Bone marrow smear.
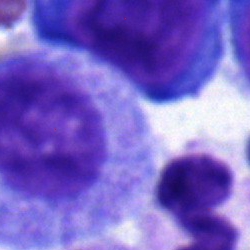

Cell type: proerythroblast.